Bone marrow smear:
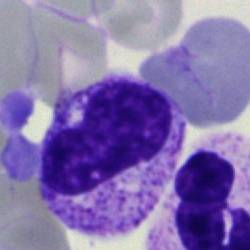
Morphology consistent with a metamyelocyte.